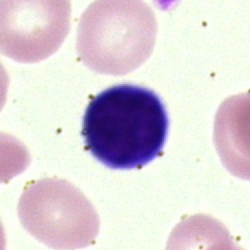

An artifact.